250×250. Bone marrow smear. Brightfield, 40× oil-immersion objective — 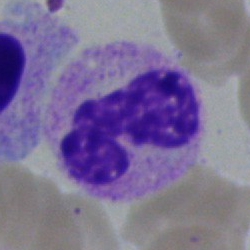The cell shown is a neutrophil (band).